Bone marrow aspirate smear · field centered on one cell.
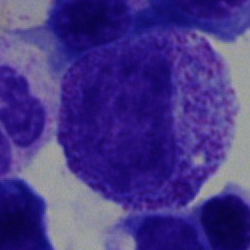Impression → progranulocyte.